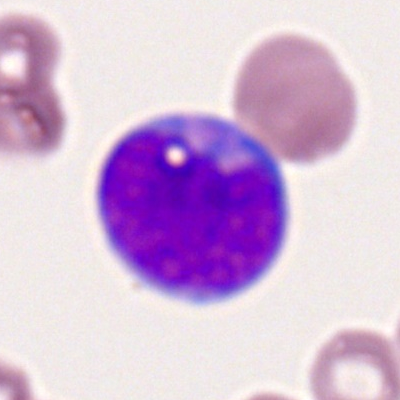Myeloblast.